Bone marrow aspirate smear — 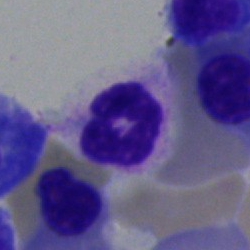

Impression → neutrophil (segmented).